Brightfield, 40× oil-immersion objective. Bone marrow smear. Cropped around one cell.
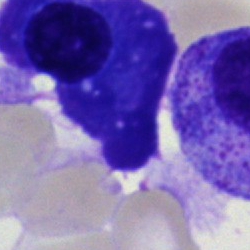 Plasma cell.